Bone marrow smear
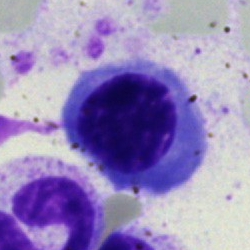
Showing a nucleated red blood cell.